Bone marrow aspirate smear: 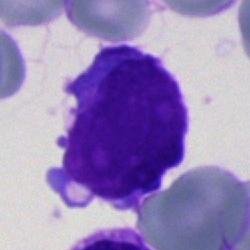 This is a blast.